Bone marrow aspirate smear.
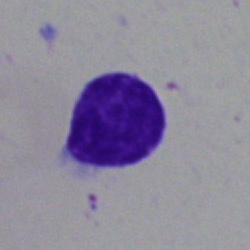

The cell is lymphocyte.